MGG-stained · bone marrow aspirate smear · 250×250 px — 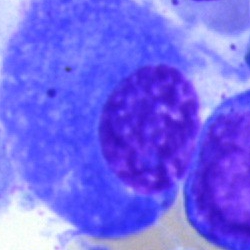 Q: What is the morphological classification of this cell?
A: It is a plasma cell.